Bone marrow smear. Field centered on one cell:
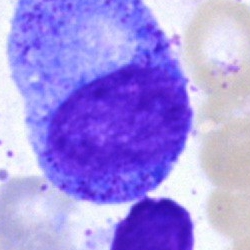The cell type is promyelocyte.